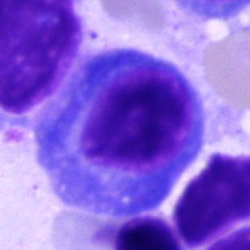

A plasma cell on a bone marrow smear.